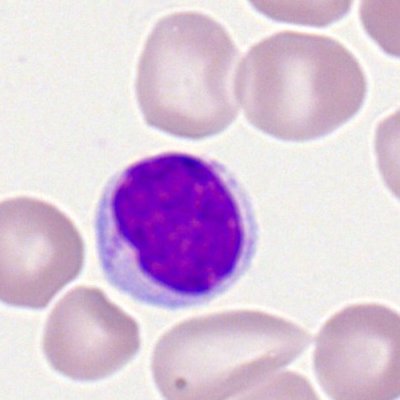
Cell type — lymphocyte.